Bone marrow smear
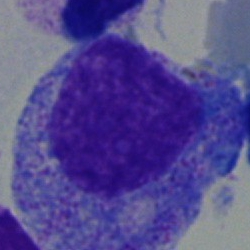
Cell = progranulocyte.